Peripheral blood smear; 400×400
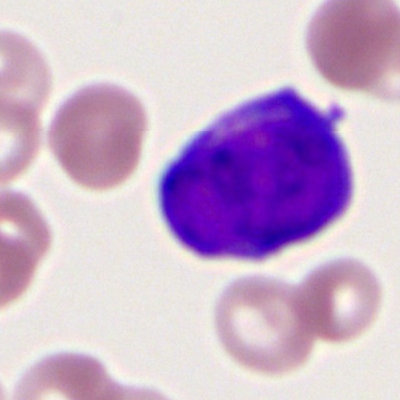 {"cell_type": "myeloblast", "lineage": "myeloid"}